Bone marrow aspirate smear. Cropped around one cell:
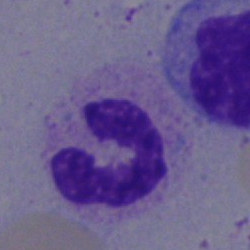Classification = segmented neutrophil.